Bone marrow smear:
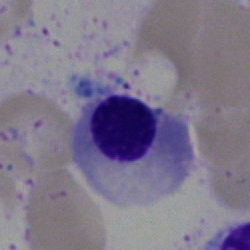 Showing a normoblast.